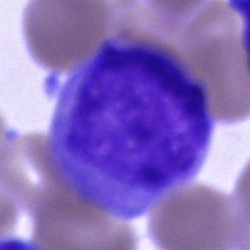
Morphology → blast cell.